Image size 250×250. Bone marrow smear:
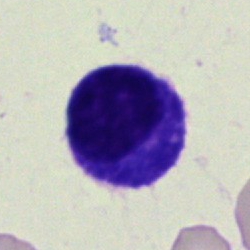
Q: What is the morphological classification of this cell?
A: This is a lymphocyte.